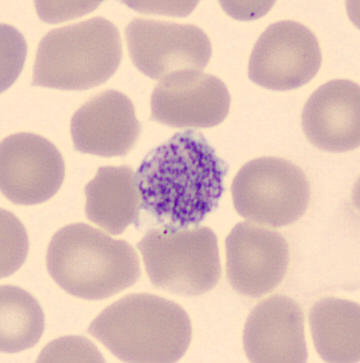The cell type is platelet (thrombocyte).

Image: Image size 360×363. May-Grünwald-Giemsa-stained. Peripheral blood film.